Bone marrow smear
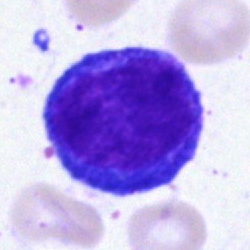The cell type is nucleated red blood cell.